40× oil immersion · field centered on one cell · bone marrow smear
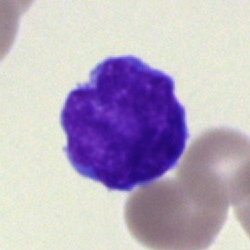This is a lymphocyte.